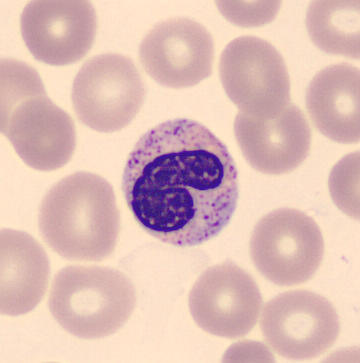

Preparation: CellaVision DM96 digital cell image.

Specimen: peripheral blood film.
Cell type: band-form neutrophil.